Bone marrow smear. 250 by 250 pixels:
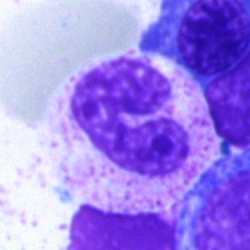
Morphology consistent with a band-form neutrophil.